Bone marrow smear: 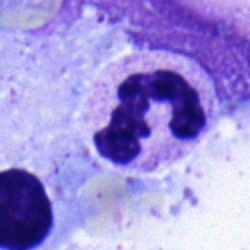This is a segmented neutrophil.